Peripheral blood film; cropped around one cell:
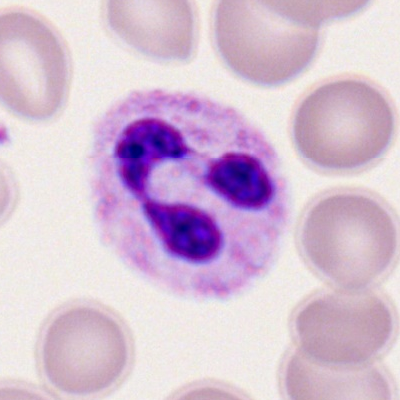
Cell = segmented neutrophil.